Pappenheim-stained · 250×250 px · bone marrow smear:
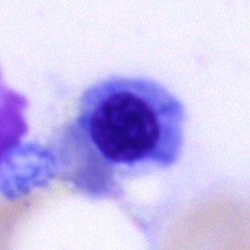Cell = erythroblast.